Bone marrow smear.
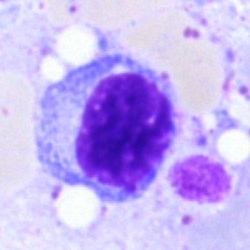 The cell shown is a lymphocyte.